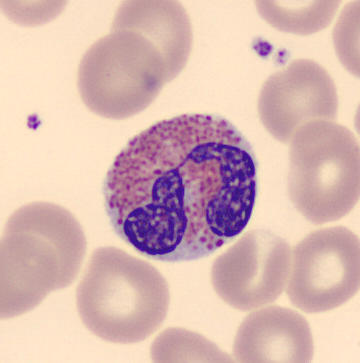 Preparation: Peripheral blood smear.
Q: Which cell type is shown here?
A: Eosinophilic granulocyte.